Bone marrow smear.
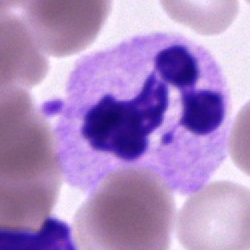 A neutrophil (segmented).